Bone marrow aspirate smear
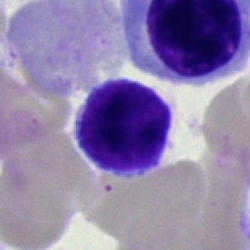
A lymphocyte.